Bone marrow smear
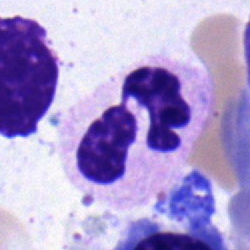 Specimen: bone marrow smear.
Morphological class: neutrophil (segmented).
Lineage: myeloid.